Cropped around one cell · 40× oil immersion · bone marrow smear
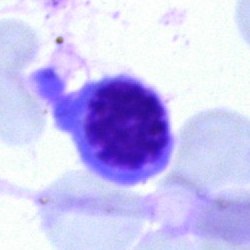 Classification: erythroblast.